May-Grünwald-Giemsa stain. Image size 250×250. Bone marrow smear — 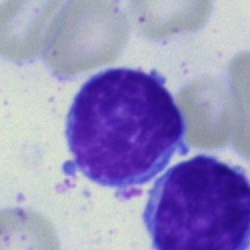{"cell_type": "lymphocyte", "lineage": "lymphoid"}